Image size 250×250; bone marrow aspirate smear — 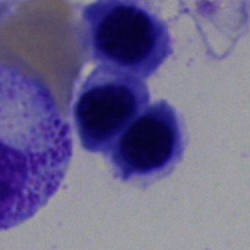 Showing a nucleated red blood cell.